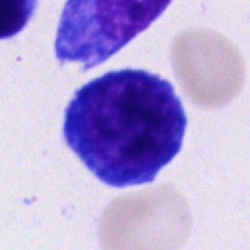 Bone marrow smear showing a nucleated red blood cell.